Bone marrow smear; cropped around one cell; 250 by 250 pixels: 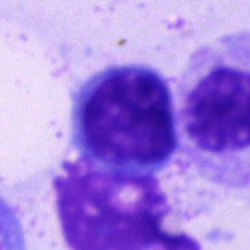 Impression — lymphocyte.